Bone marrow smear · May-Grünwald-Giemsa/Pappenheim stain · 40× objective, oil immersion:
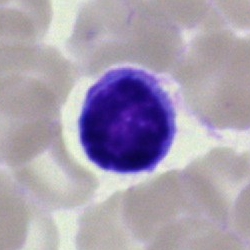The classification is lymphocyte.